Bone marrow smear. 250×250. Field centered on one cell — 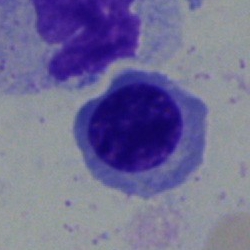

Q: What type of cell is this?
A: It is an erythroblast.